Bone marrow smear.
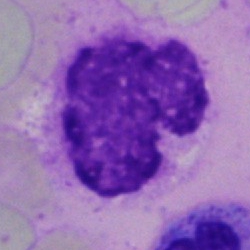 This is an artefact.